Bone marrow smear. 250×250:
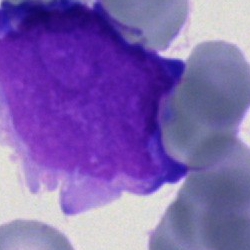 Impression — blast cell.